Bone marrow smear. Field centered on one cell — 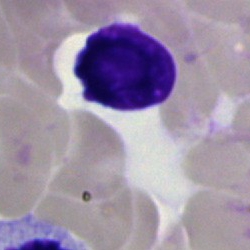
Artifact.